Single-cell crop. Bone marrow smear. 250 by 250 pixels:
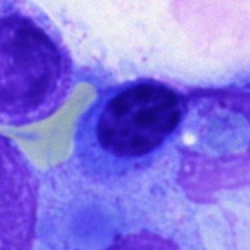
This is an erythroblast.